Bone marrow smear; single-cell crop.
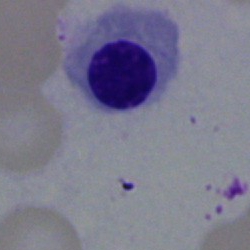

Cell = nucleated red blood cell.